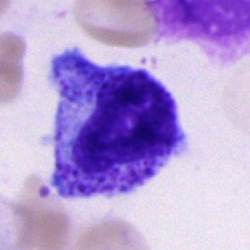
Impression → promyelocyte.